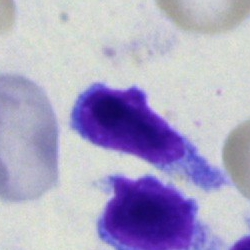

This is a lymphocyte.